Bone marrow aspirate smear · image size 250×250
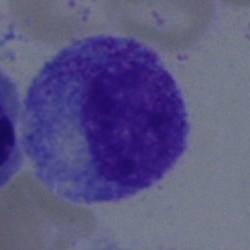

Cell at the center identified as a promyelocyte.